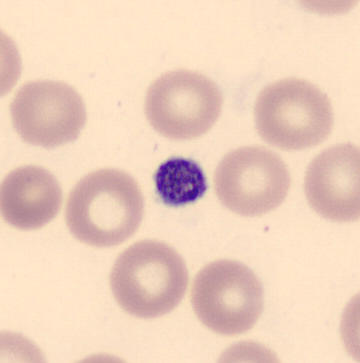 Q: What is this?
A: This is a platelet (thrombocyte).

Peripheral blood smear. Image size 360×363.